Bone marrow aspirate smear
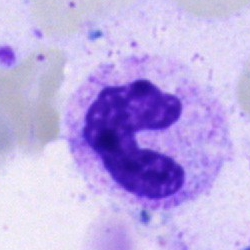 Cell — band-form neutrophil.